Bone marrow aspirate smear · MGG-stained · cell of interest centered in the field
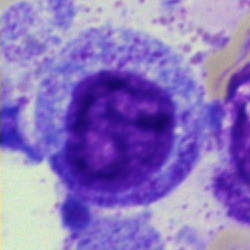 Classification — promyelocyte.